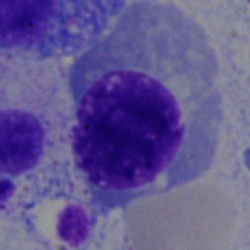

{"cell_type": "normoblast", "lineage": "erythroid"}